Bone marrow smear. Cell of interest centered in the field
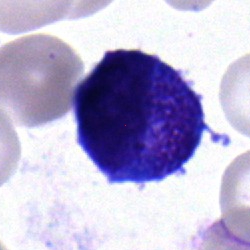Cell = plasma cell.